Bone marrow aspirate smear; brightfield microscopy, 40× oil immersion: 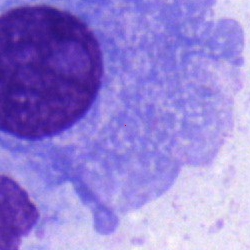 Cell at the center identified as a plasmacyte.